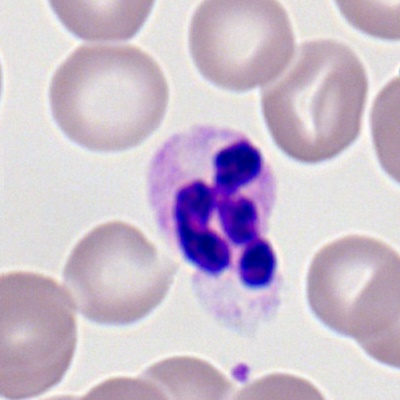 Specimen: peripheral blood film.
Cell: polymorphonuclear neutrophil.
Lineage: myeloid.